Bone marrow smear.
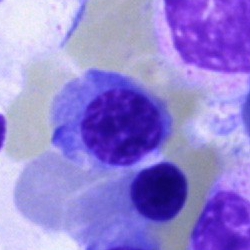 Nucleated red blood cell.